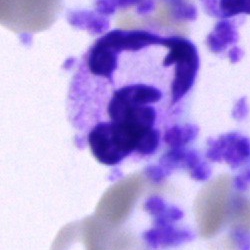 Cell: neutrophil (segmented).